Peripheral blood film.
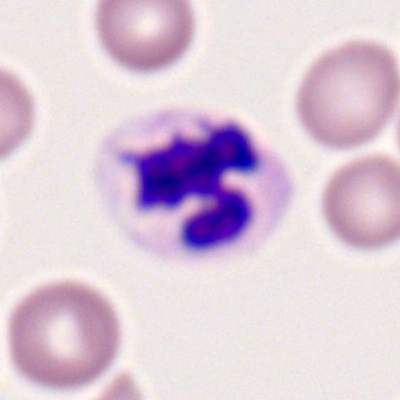 Morphological class: polymorphonuclear neutrophil.